Bone marrow aspirate smear: 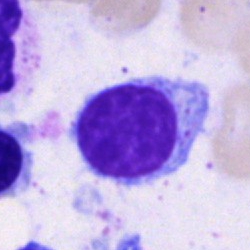The morphological class is lymphocyte.